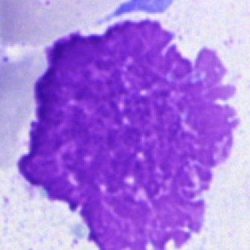
Morphological class = artefact.